Bone marrow aspirate smear; 250×250 px: 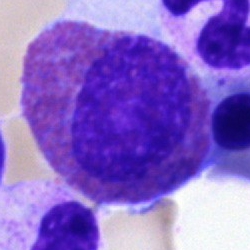The classification is eosinophil.